250×250 px. Bone marrow smear:
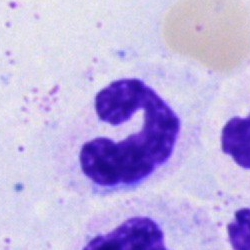{"cell_type": "polymorphonuclear neutrophil", "lineage": "myeloid"}